Bone marrow aspirate smear. Brightfield, 40× oil-immersion objective — 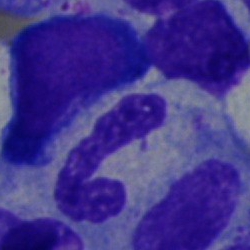 Q: Which cell type is shown here?
A: Nucleated red cell.